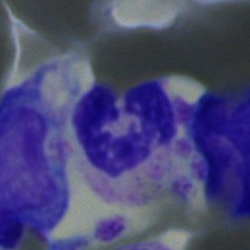This is a segmented neutrophil.